May-Grünwald-Giemsa stain · bone marrow smear · 40× oil immersion: 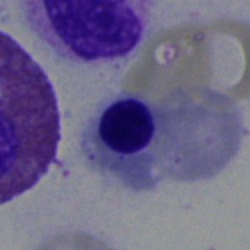

Cell: normoblast.